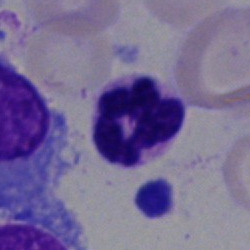

Impression → neutrophil (segmented).